Bone marrow smear — 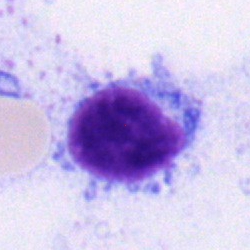

Q: What type of cell is this?
A: This is a lymphocyte.